250 by 250 pixels; bone marrow aspirate smear: 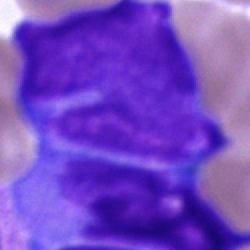
The cell shown is a blast.